Bone marrow aspirate smear — 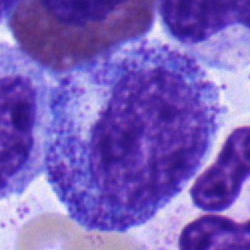Showing a progranulocyte.